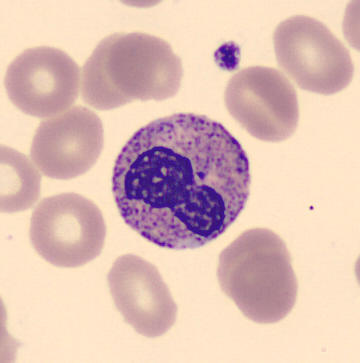
Image: Automated cell imaging (CellaVision DM96). Specimen: peripheral blood smear.
Cell: metamyelocyte.
Lineage: myeloid.